Bone marrow aspirate smear
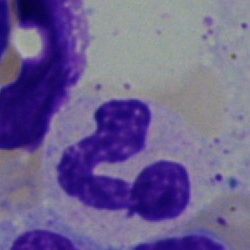This is a band-form neutrophil.